Bone marrow smear — 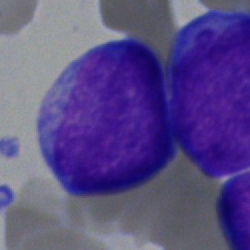

Morphology consistent with a blast cell.